Bone marrow smear. Brightfield, 40× oil-immersion objective. Cell of interest centered in the field:
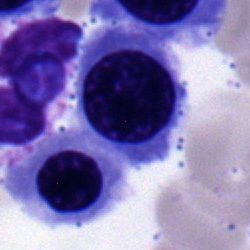 Specimen: bone marrow aspirate smear.
Cell: normoblast.